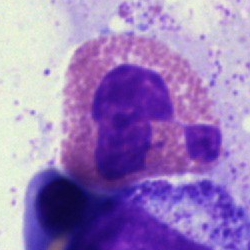 Specimen: bone marrow smear.
Classification: eosinophil.
Lineage: myeloid.